Bone marrow aspirate smear; 250 by 250 pixels
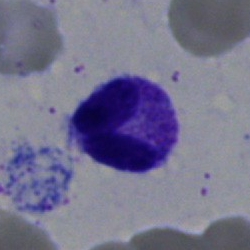 Specimen: bone marrow aspirate smear.
Morphological class: segmented neutrophil.
Lineage: myeloid.